May-Grünwald-Giemsa/Pappenheim stain; bone marrow aspirate smear.
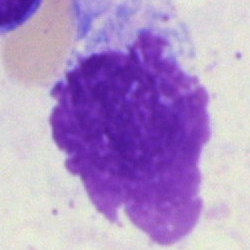

Q: What is shown here?
A: Artefact.